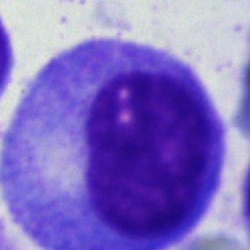 {"cell_type": "promyelocyte"}